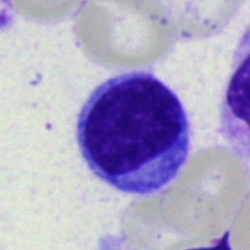

This is a lymphocyte.